Bone marrow aspirate smear. Field centered on one cell: 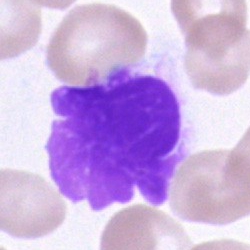
Specimen: bone marrow aspirate smear.
Classification: artifact.